Bone marrow aspirate smear: 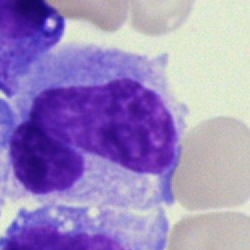
Q: Identify the cell.
A: Monocyte.